250 by 250 pixels; bone marrow smear; cell of interest centered in the field
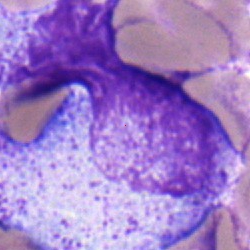
Specimen: bone marrow smear.
Classification: promyelocyte.
Lineage: myeloid.